Bone marrow smear — 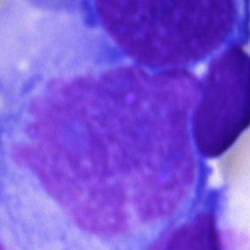Morphology → artefact.